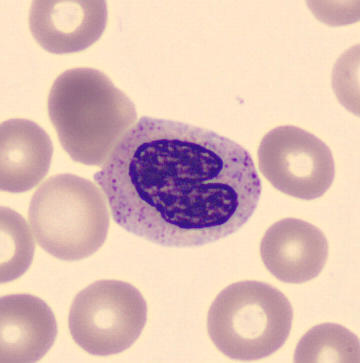 Morphological class — metamyelocyte.